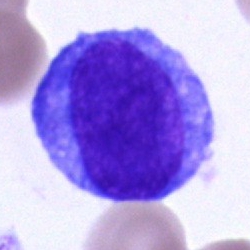

Specimen: bone marrow smear.
Morphological class: blast.